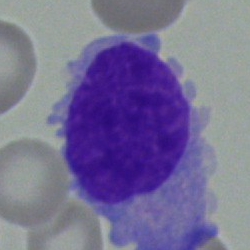Cell type = blast.